Bone marrow smear: 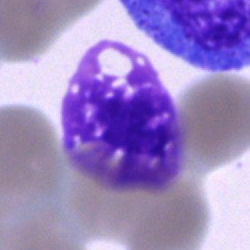 Showing an artefact.